Bone marrow aspirate smear. Brightfield microscopy, 40× oil immersion
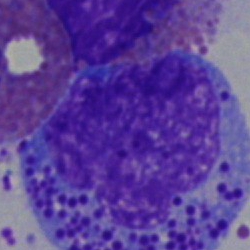Cell type — promyelocyte.